Bone marrow aspirate smear; 40× objective, oil immersion
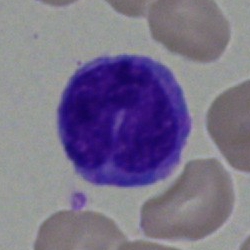Q: What cell is this?
A: Monocyte.